Bone marrow smear; 40× objective, oil immersion:
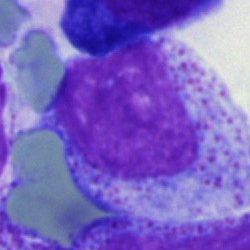 {"cell_type": "progranulocyte"}